Bone marrow smear: 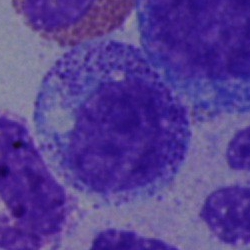
Impression — promyelocyte.